Bone marrow aspirate smear: 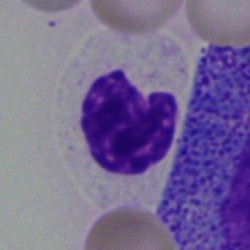

Specimen: bone marrow smear.
Cell: neutrophil (segmented).
Lineage: myeloid.